Peripheral blood smear. M8 digital microscope (Precipoint), 100× oil immersion: 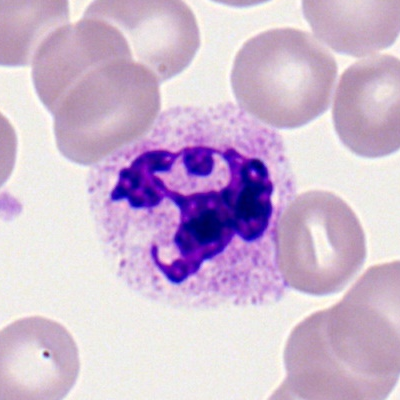 Q: What is shown here?
A: Neutrophil (segmented).